May-Grünwald-Giemsa stain; bone marrow aspirate smear
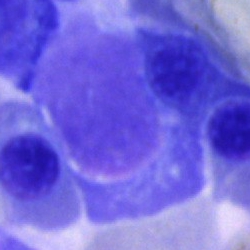 Specimen: bone marrow aspirate smear.
Classification: artefact.